250×250. Bone marrow smear — 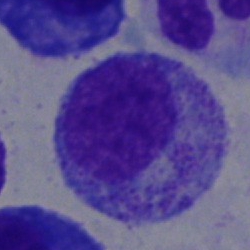
Specimen: bone marrow smear.
Classification: myelocyte.